Bone marrow aspirate smear:
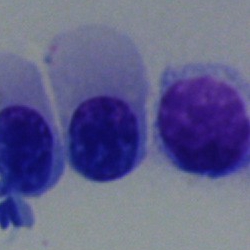

Q: What type of cell is this?
A: This is a neutrophil (segmented).